Image size 250×250; bone marrow smear; cropped around one cell.
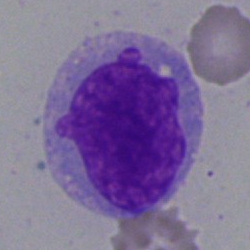 {"cell_type": "blast"}